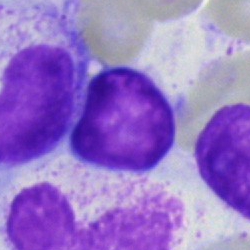

Morphology consistent with a lymphocyte.